Bone marrow smear — 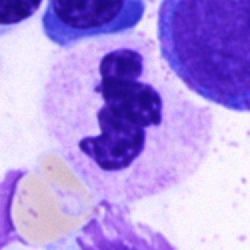
Specimen: bone marrow aspirate smear.
Cell: neutrophil (segmented).
Lineage: myeloid.